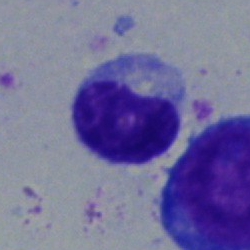

Specimen: bone marrow smear.
Cell: metamyelocyte.